Pappenheim-stained · bone marrow smear · cell of interest centered in the field
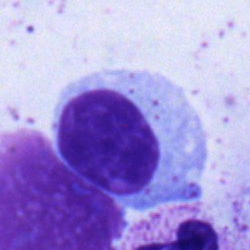

A lymphocyte.